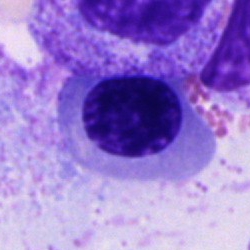 Cell: nucleated red cell.